Bone marrow aspirate smear:
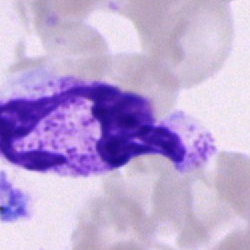 Impression → polymorphonuclear neutrophil.